Peripheral blood film. Romanowsky-stained. Image size 400×400.
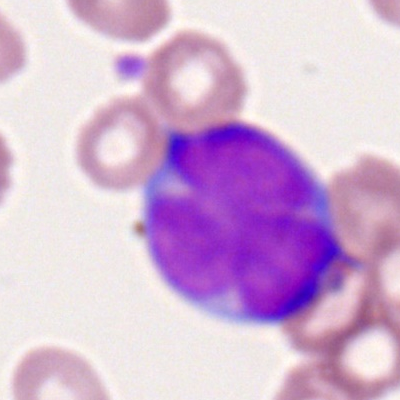
Morphology consistent with a myeloid blast.